Bone marrow smear.
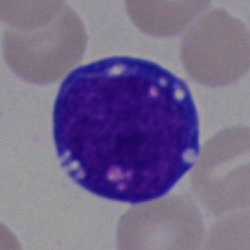 Cell type: blast.